Bone marrow aspirate smear — 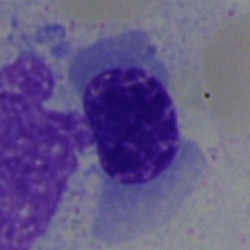 {"cell_type": "erythroblast"}